400×400 · peripheral blood smear · Romanowsky-stained — 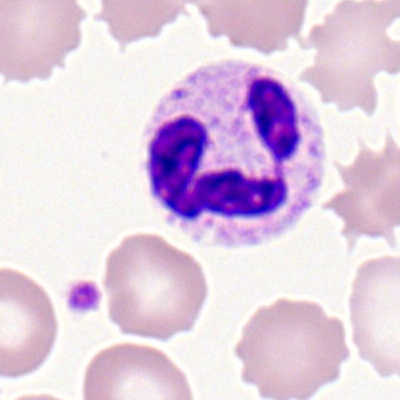Classification — segmented neutrophil.